Bone marrow smear — 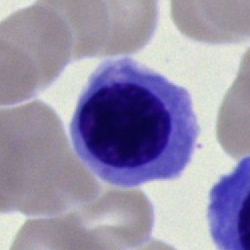The cell type is nucleated red cell.